Bone marrow smear — 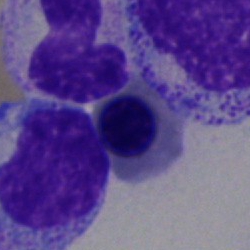This is a normoblast.